Bone marrow smear. Brightfield microscopy, 40× oil immersion: 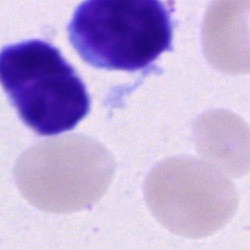

Q: What is shown here?
A: A lymphocyte.